Bone marrow smear.
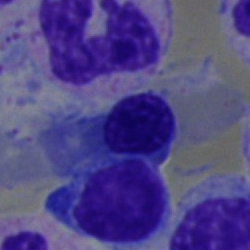
The cell shown is a lymphocyte.